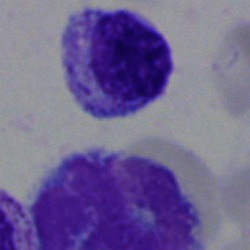 {"cell_type": "myelocyte", "lineage": "myeloid"}